May-Grünwald-Giemsa/Pappenheim stain. 250×250 px. Bone marrow aspirate smear: 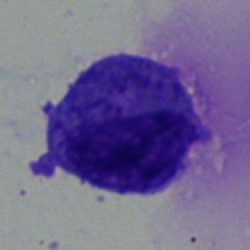
Showing an abnormal eosinophil.